Bone marrow aspirate smear. Cropped around one cell — 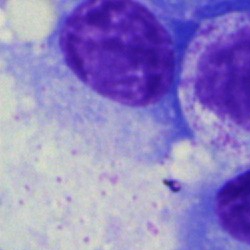Q: What is shown here?
A: A lymphocyte.